Bone marrow aspirate smear
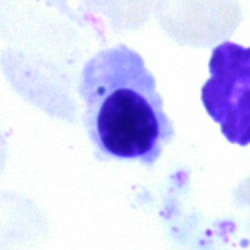Cell: nucleated red cell.